Bone marrow smear:
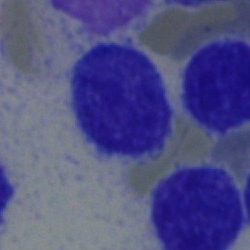 Q: Identify the cell.
A: A lymphocyte.